Bone marrow aspirate smear; cell of interest centered in the field.
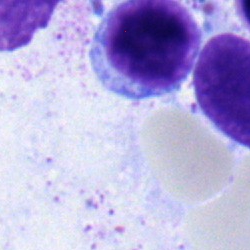Cell at the center identified as a lymphocyte.